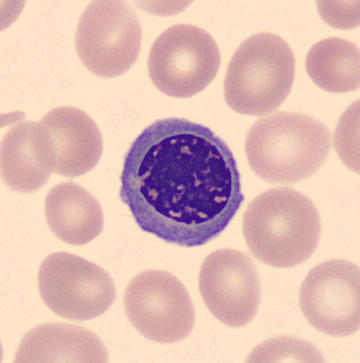
Morphological class = nucleated red blood cell.